Bone marrow aspirate smear. Cell of interest centered in the field.
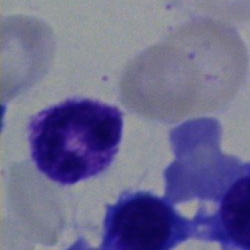Showing a segmented neutrophil.